Field centered on one cell · bone marrow aspirate smear.
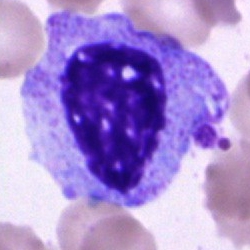
Q: What cell is this?
A: A progranulocyte.